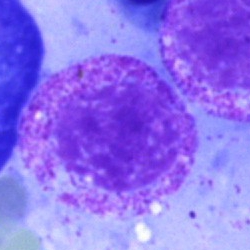 Q: What type of cell is this?
A: Myelocyte.